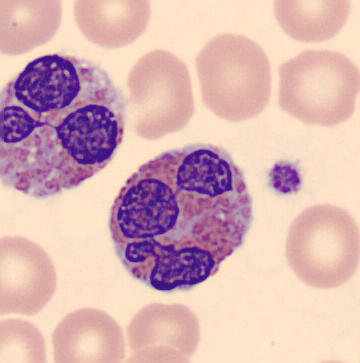
Morphological class = eosinophilic granulocyte.

Acquisition: Peripheral blood smear.